Bone marrow aspirate smear · 250×250 px · single-cell crop — 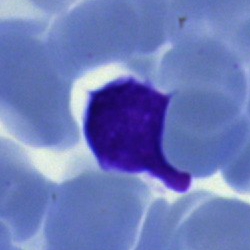 Q: What is shown here?
A: An artifact.